Field centered on one cell · bone marrow aspirate smear:
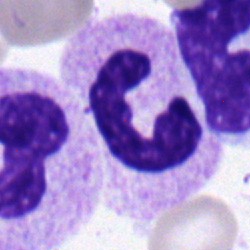
Morphology — segmented neutrophil.